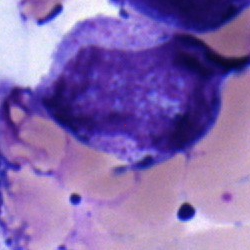Specimen: bone marrow smear.
Cell type: blast.